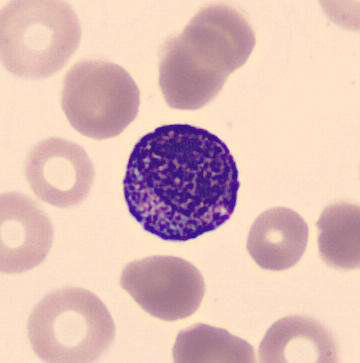
Myelocyte.